Bone marrow smear.
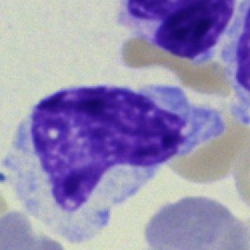 An unidentifiable cell.